Bone marrow aspirate smear
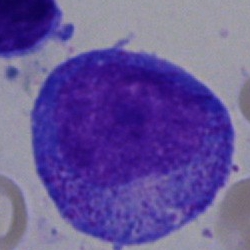 Specimen: bone marrow aspirate smear.
Cell type: progranulocyte.
Lineage: myeloid.